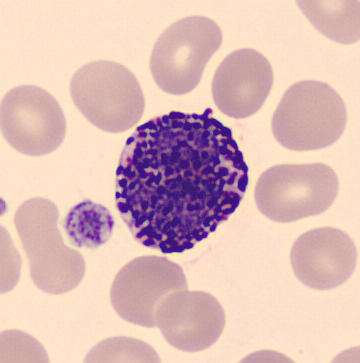Basophil. Peripheral blood smear.